Bone marrow aspirate smear: 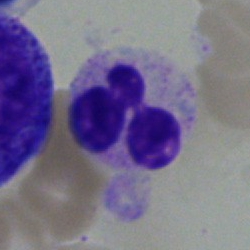The morphological class is basophilic granulocyte.